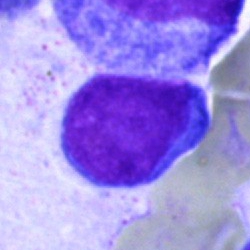

Morphological class: lymphocyte.